Bone marrow aspirate smear:
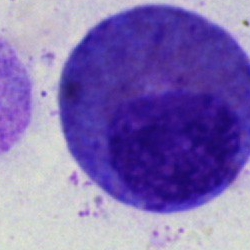
Morphological class = eosinophil.